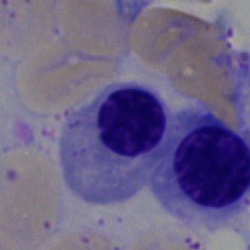

Cell — erythroblast.